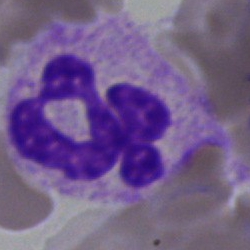
Bone marrow aspirate smear, cell at the center — neutrophil (segmented).